Bone marrow smear · 40× objective, oil immersion · cropped around one cell
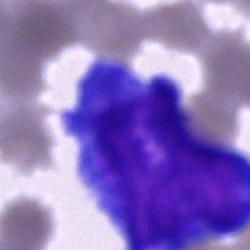 Q: What is the morphological classification of this cell?
A: It is a blast.